Bone marrow smear — 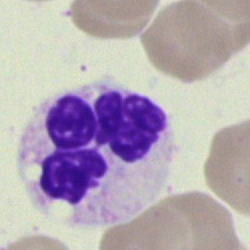
Q: Which cell type is shown here?
A: This is a segmented neutrophil.